Brightfield, 40× oil-immersion objective. Bone marrow aspirate smear.
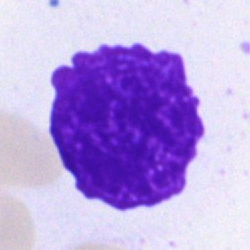
Specimen: bone marrow smear.
Classification: artifact.